40× objective, oil immersion; bone marrow aspirate smear:
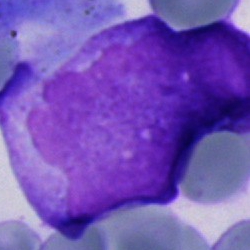 A blast.